Bone marrow smear.
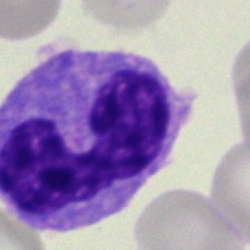
Showing a band neutrophil.